Bone marrow aspirate smear:
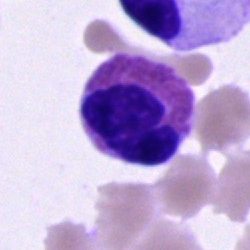Q: What is shown here?
A: This is an eosinophilic granulocyte.